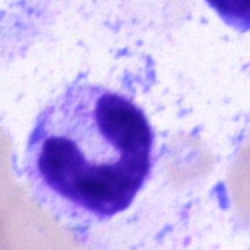
Cell type = metamyelocyte.